250 by 250 pixels; bone marrow aspirate smear — 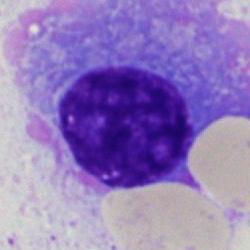

Classification = artefact.